Bone marrow aspirate smear · brightfield, 40× oil-immersion objective · cell of interest centered in the field
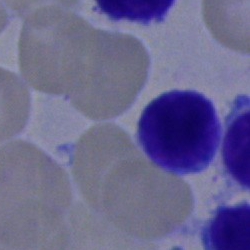 Q: What is the morphological classification of this cell?
A: This is a lymphocyte.